Bone marrow aspirate smear. 250×250 px. May-Grünwald-Giemsa stain — 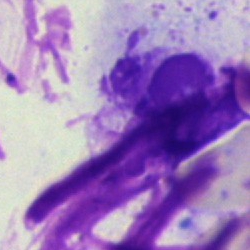 Artefact.